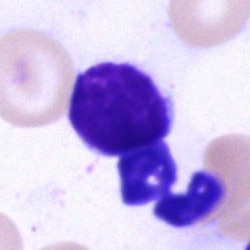
Q: What cell is this?
A: A lymphocyte.